Bone marrow aspirate smear — 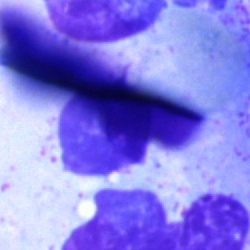 The cell is artifact.